Bone marrow smear
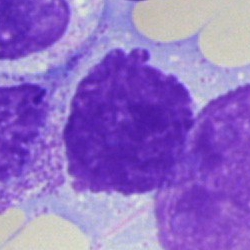
The cell shown is an artifact.